May-Grünwald-Giemsa stain · bone marrow smear: 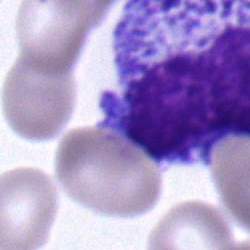

Q: What is shown here?
A: It is a myelocyte.